Bone marrow aspirate smear.
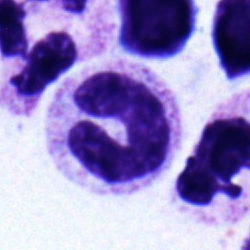The morphological class is band neutrophil.